Pappenheim-stained; cropped around one cell; bone marrow aspirate smear
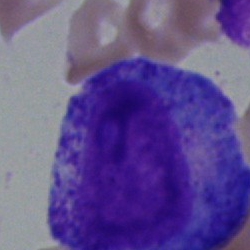{"cell_type": "progranulocyte"}